Bone marrow aspirate smear. Cell of interest centered in the field: 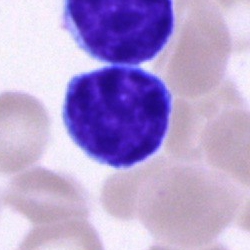

Cell — lymphocyte.